Bone marrow aspirate smear; 40× objective, oil immersion; 250×250
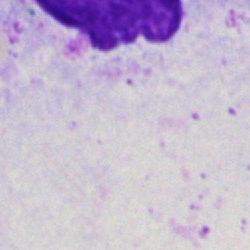 Q: What is shown here?
A: This is an artifact.